Cell of interest centered in the field. Bone marrow smear
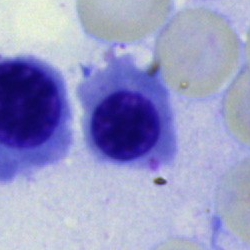

Classification — normoblast.